Bone marrow smear — 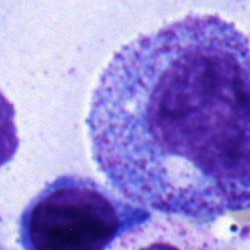Cell type — progranulocyte.